Bone marrow aspirate smear:
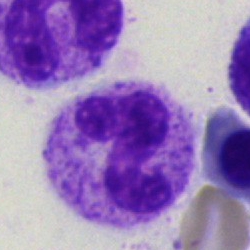

The cell is polymorphonuclear neutrophil.